Bone marrow aspirate smear. 250 by 250 pixels.
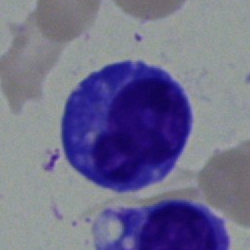
Cell type: plasma cell.